May-Grünwald-Giemsa/Pappenheim stain. Bone marrow smear:
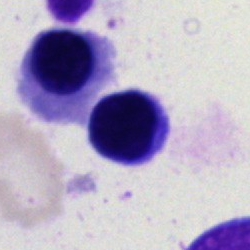

Morphology consistent with a nucleated red cell.